May-Grünwald-Giemsa stain · bone marrow aspirate smear · brightfield, 40× oil-immersion objective:
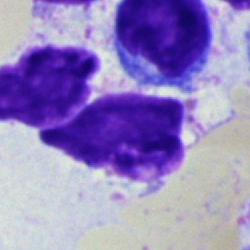Q: What is shown here?
A: Artefact.